Peripheral blood smear. Brightfield, 100× oil-immersion objective
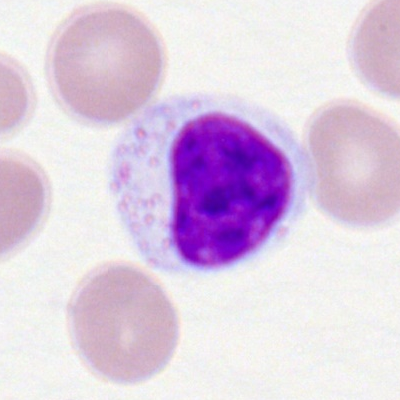 Morphology consistent with a typical lymphocyte.